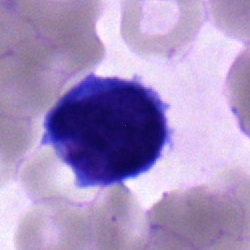 Impression → blast.